Brightfield microscopy, 40× oil immersion; single-cell crop; bone marrow aspirate smear: 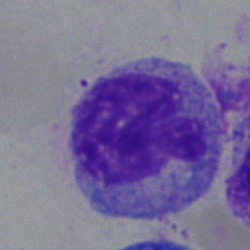

The cell shown is a monocyte.